M8 digital microscope (Precipoint), 100× oil immersion. Peripheral blood smear — 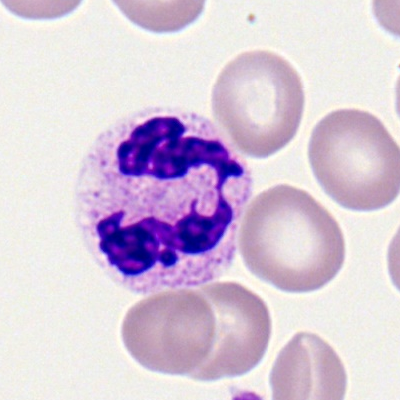
Cell: segmented neutrophil.